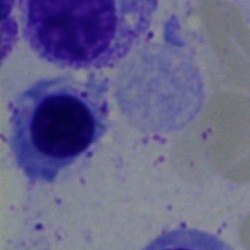Showing a nucleated red blood cell.